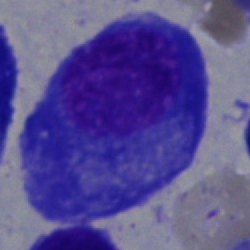

Morphological class = plasmacyte.